Bone marrow smear: 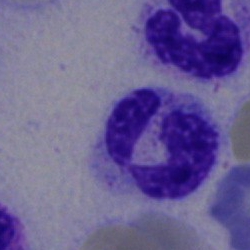
Q: What is the morphological classification of this cell?
A: A segmented neutrophil.